Bone marrow aspirate smear. MGG-stained:
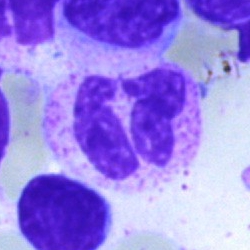Morphology consistent with a neutrophil (segmented).